Bone marrow aspirate smear. Brightfield microscopy, 40× oil immersion.
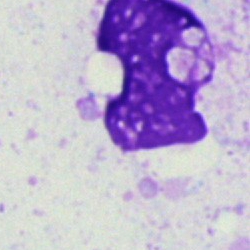Cell type — artifact.